Bone marrow aspirate smear. Image size 250×250 — 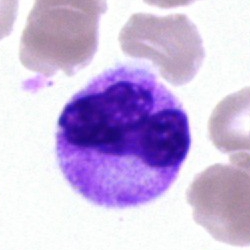
Cell at the center identified as a segmented neutrophil.